Cell of interest centered in the field; image size 250×250; bone marrow aspirate smear
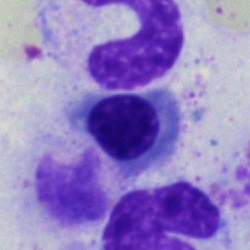
Morphology consistent with a nucleated red cell.